Bone marrow smear: 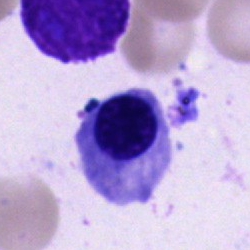
Specimen: bone marrow smear.
Cell: nucleated red blood cell.